Peripheral blood smear — 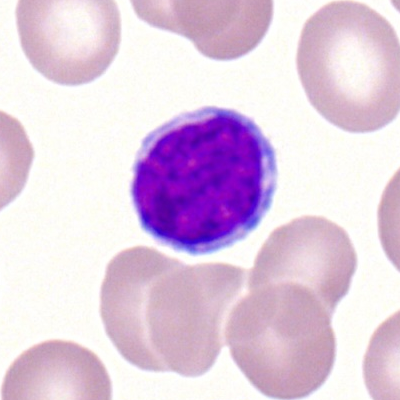

Morphology consistent with a lymphocyte.